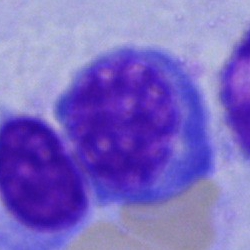

Morphological class: normoblast.